Bone marrow smear; brightfield, 40× oil-immersion objective: 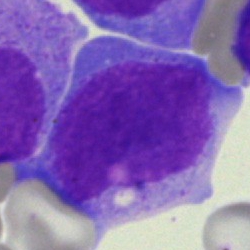Morphology consistent with a blast.